Bone marrow aspirate smear:
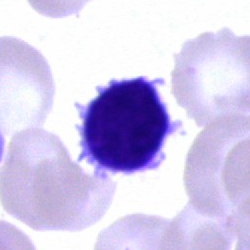Morphology consistent with a lymphocyte.